40× objective, oil immersion · bone marrow aspirate smear: 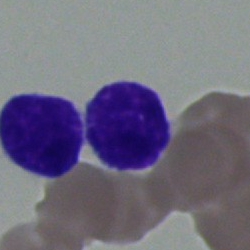 Showing a lymphocyte.